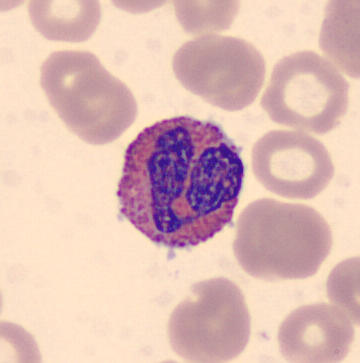Cell type: eosinophilic granulocyte.